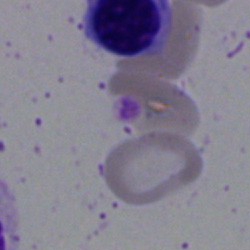 Cell = artifact.